Bone marrow smear:
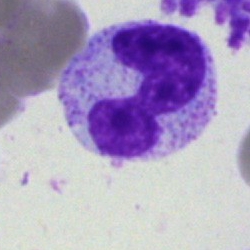
Q: What type of cell is this?
A: Neutrophil (band).